MGG-stained. Brightfield microscopy, 40× oil immersion. Bone marrow aspirate smear — 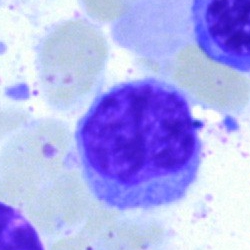Morphology consistent with a lymphocyte.